40× objective, oil immersion; bone marrow aspirate smear; MGG-stained
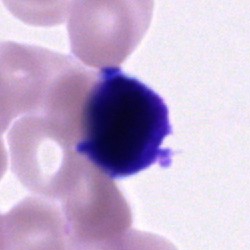
Morphology — unidentifiable cell.